Bone marrow aspirate smear
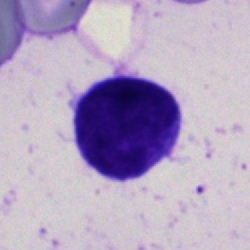Specimen: bone marrow aspirate smear.
Cell: lymphocyte.